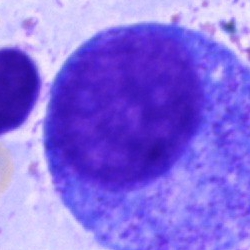Bone marrow smear showing a progranulocyte.